Bone marrow aspirate smear.
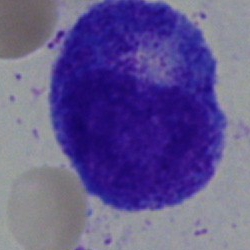The cell shown is a progranulocyte.